Bone marrow smear.
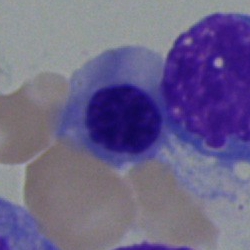

Specimen: bone marrow smear.
Cell type: nucleated red blood cell.